Bone marrow smear.
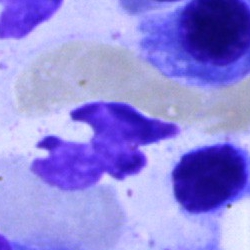
Segmented neutrophil.